Peripheral blood smear — 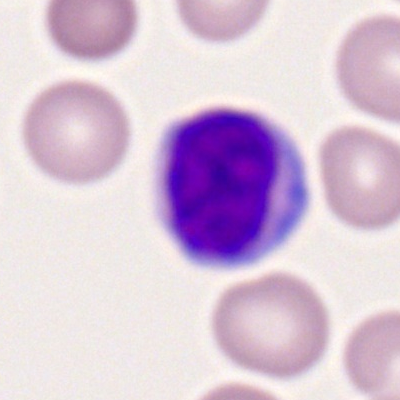 Q: Which cell type is shown here?
A: It is a lymphocyte.